Field centered on one cell. Bone marrow aspirate smear. 40× oil immersion
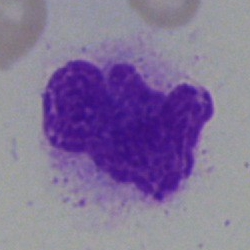Specimen: bone marrow smear.
Classification: artifact.